400×400. Romanowsky stain. Peripheral blood film: 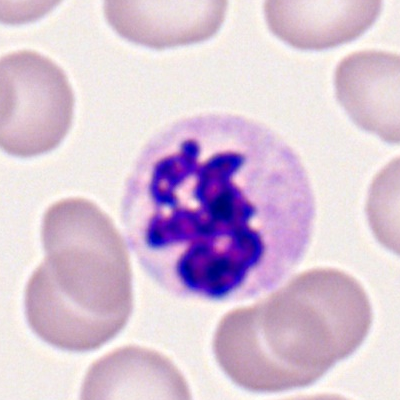

Cell at the center identified as a polymorphonuclear neutrophil.